Pappenheim-stained; bone marrow aspirate smear
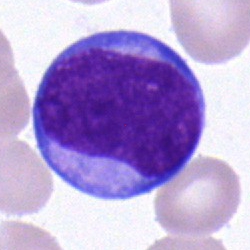 Cell = blast cell.